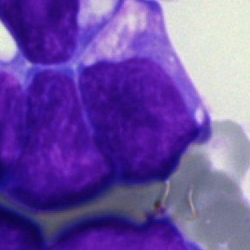

Q: Which cell type is shown here?
A: This is a blast cell.